Cropped around one cell · peripheral blood film — 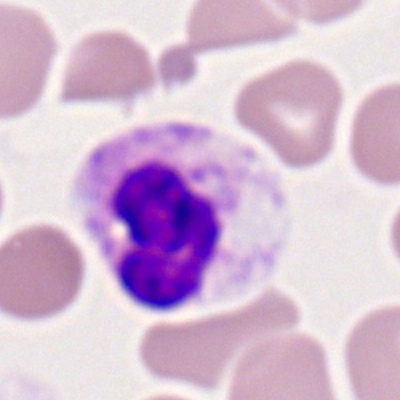 Morphology → polymorphonuclear neutrophil.